Bone marrow smear; 250×250; 40× oil immersion.
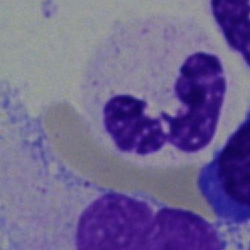

Morphology — segmented neutrophil.